Bone marrow aspirate smear: 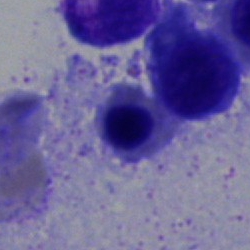Specimen: bone marrow smear.
Cell type: erythroblast.
Lineage: erythroid.